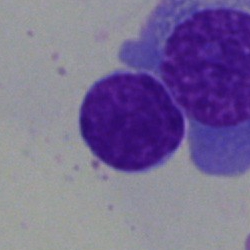
Q: What type of cell is this?
A: This is a lymphocyte.